250×250 · bone marrow aspirate smear · cell of interest centered in the field:
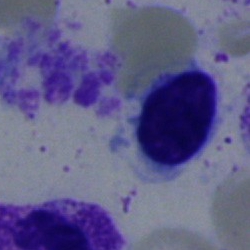

Q: What is the morphological classification of this cell?
A: A lymphocyte.